Bone marrow aspirate smear — 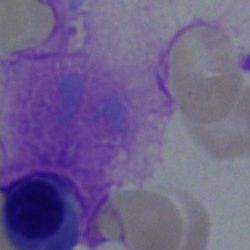
Q: What is shown here?
A: This is an artefact.